Bone marrow smear: 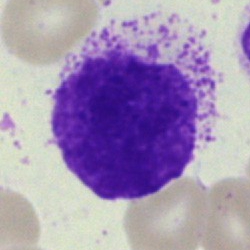
Specimen: bone marrow smear.
Cell: artifact.